Bone marrow smear.
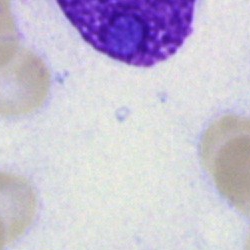
Morphology — artefact.